Peripheral blood smear. 400×400 px — 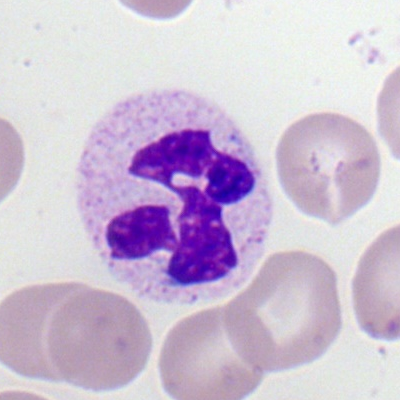Morphology → polymorphonuclear neutrophil.